Bone marrow smear:
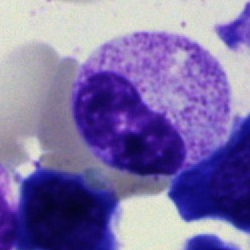
Impression — metamyelocyte.